Bone marrow smear · cell of interest centered in the field — 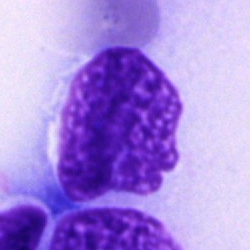

Q: What is shown here?
A: An artefact.